Bone marrow aspirate smear. Field centered on one cell:
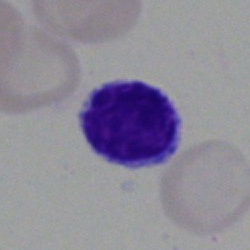Classification: lymphocyte.